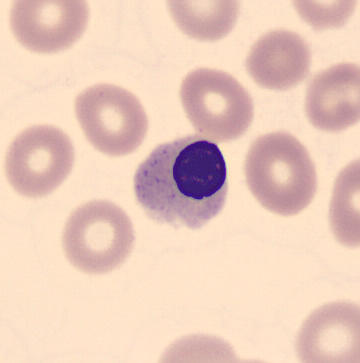 Image: Peripheral blood film.
This is a normoblast.